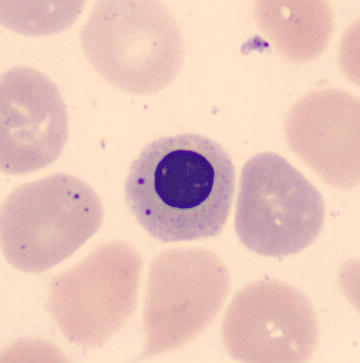

The classification is erythroblast.
Peripheral blood film.